Bone marrow smear. 40× oil immersion:
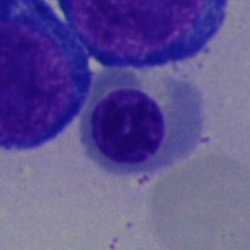 Q: What cell is this?
A: A nucleated red cell.